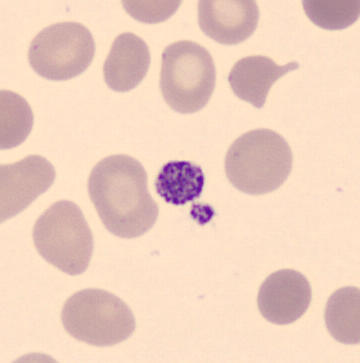
Peripheral blood smear. Q: What is shown here?
A: This is a thrombocyte.